Bone marrow smear. Brightfield, 40× oil-immersion objective — 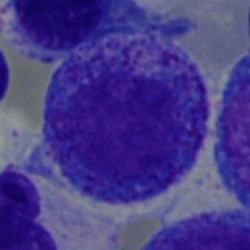 Specimen: bone marrow aspirate smear.
Classification: promyelocyte.
Lineage: myeloid.